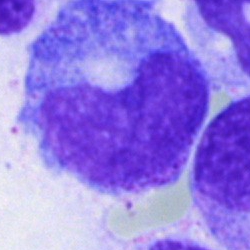
Impression → metamyelocyte.